Single-cell crop · bone marrow aspirate smear — 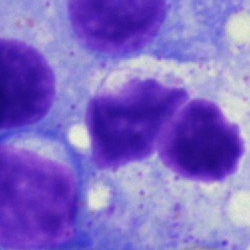

{"cell_type": "neutrophil (segmented)", "lineage": "myeloid"}